Bone marrow smear. 250×250 px
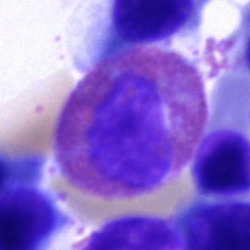
Q: Identify the cell.
A: It is an eosinophilic granulocyte.